Bone marrow smear:
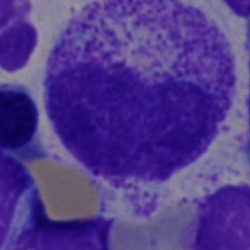A myelocyte.